MGG-stained; bone marrow aspirate smear; field centered on one cell.
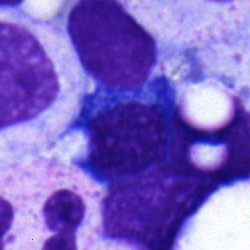

Morphological class = plasmacyte.